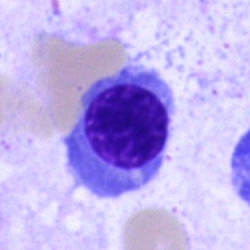Specimen: bone marrow aspirate smear.
Morphological class: normoblast.